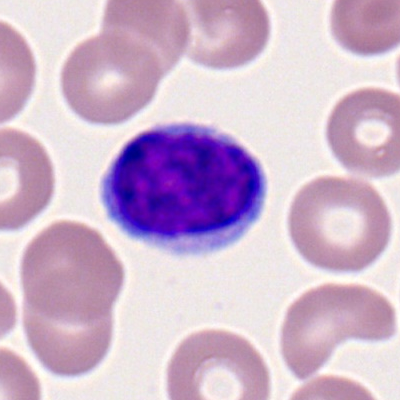
The classification is lymphocyte.